Bone marrow smear
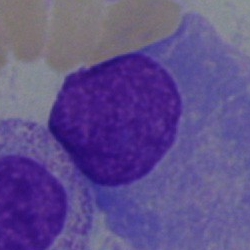Impression → plasmacyte.